May-Grünwald-Giemsa stain; bone marrow aspirate smear.
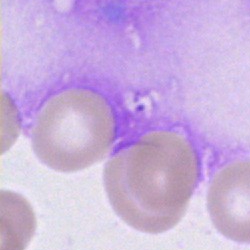The cell shown is an artefact.